Bone marrow aspirate smear.
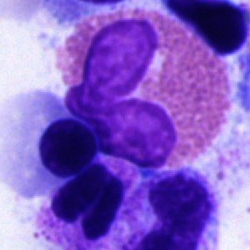
Morphology → eosinophilic granulocyte.